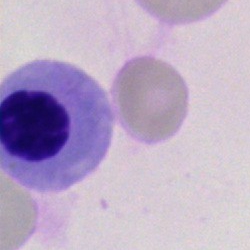 Morphology consistent with a nucleated red blood cell.